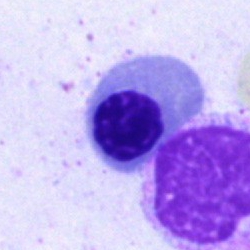 {"cell_type": "erythroblast"}